Cropped around one cell; MGG-stained; bone marrow smear.
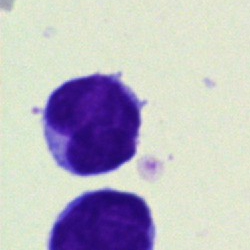
Lymphocyte.